Bone marrow smear. MGG-stained: 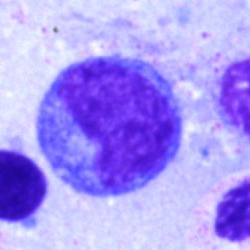

Showing a monocyte.